Bone marrow aspirate smear: 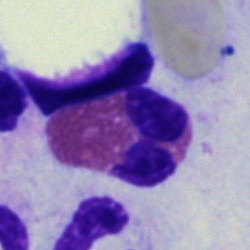

Cell at the center identified as an eosinophil.